Bone marrow aspirate smear.
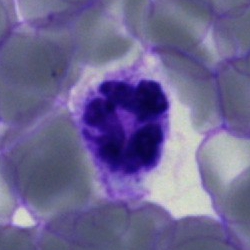
Morphology consistent with a polymorphonuclear neutrophil.